Bone marrow aspirate smear — 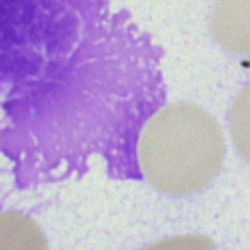 Cell type: artefact.